Bone marrow aspirate smear · brightfield, 40× oil-immersion objective · May-Grünwald-Giemsa stain.
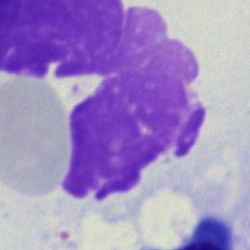 Cell — artifact.